Bone marrow smear · 250×250 · Pappenheim-stained: 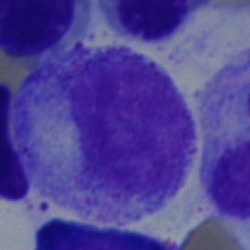 Morphology consistent with a promyelocyte.